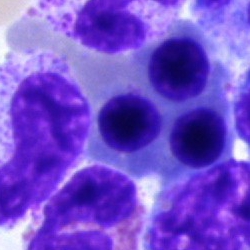Q: What cell is this?
A: It is an erythroblast.